Bone marrow smear · 40× objective, oil immersion:
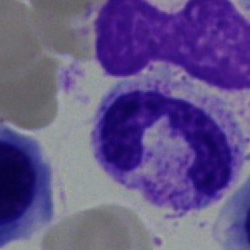

The cell shown is a neutrophil (segmented).